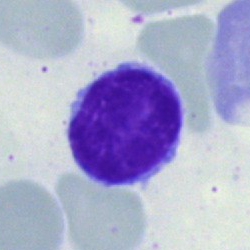The cell shown is a lymphocyte.